250×250 px · bone marrow smear · Pappenheim-stained — 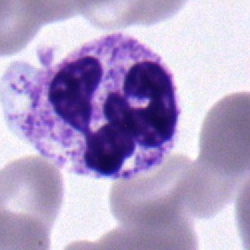

Cell at the center identified as a neutrophil (segmented).